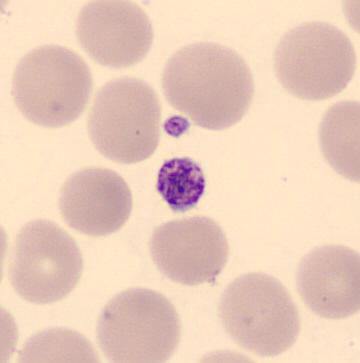

Showing a thrombocyte. Peripheral blood film.